Bone marrow aspirate smear
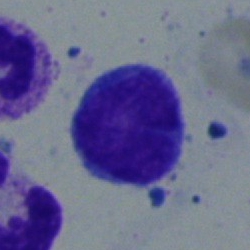
Morphology — blast cell.